Image size 250×250. Bone marrow aspirate smear
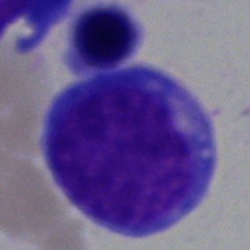 This is a blast cell.